Brightfield, 40× oil-immersion objective. 250×250 px. Bone marrow aspirate smear
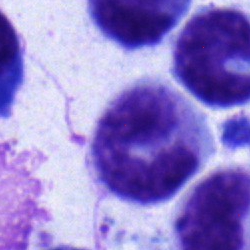Morphological class — band neutrophil.